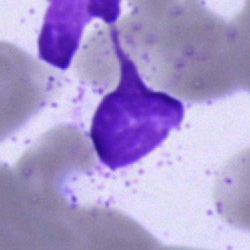

Classification — unidentifiable cell.